Bone marrow aspirate smear.
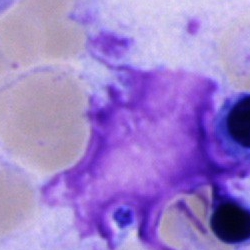 This is an artefact.